Field centered on one cell; 40× objective, oil immersion; bone marrow aspirate smear
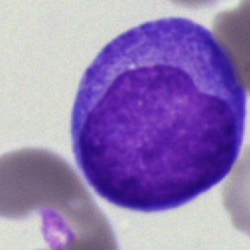
Classification: blast cell.